Single-cell crop. 250 by 250 pixels. Bone marrow aspirate smear: 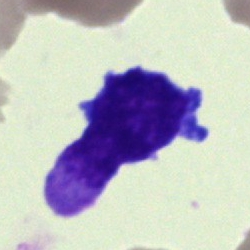 The cell shown is a blast.